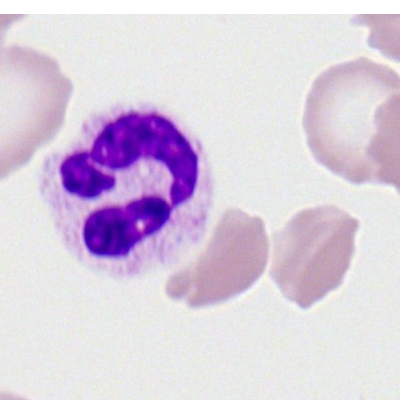

Peripheral blood smear showing a neutrophil (segmented).